Bone marrow smear: 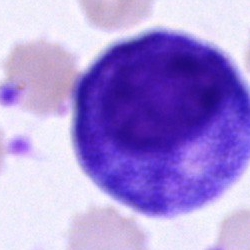A promyelocyte.